Bone marrow smear
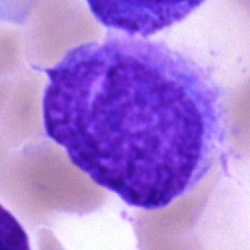 Specimen: bone marrow smear.
Cell: artefact.